May-Grünwald-Giemsa/Pappenheim stain · bone marrow aspirate smear:
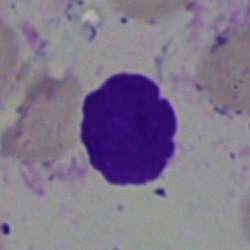Morphological class = artefact.